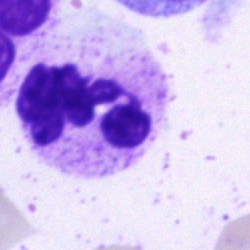
Morphology → polymorphonuclear neutrophil.